Bone marrow smear · May-Grünwald-Giemsa stain:
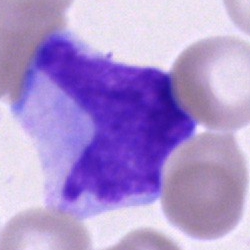 Morphological class: unidentifiable cell.